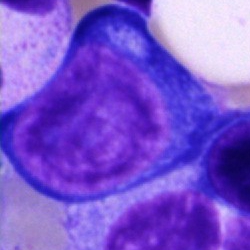

The cell type is proerythroblast.